Bone marrow smear; MGG-stained; single-cell crop.
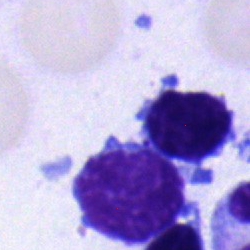
The cell shown is a lymphocyte.